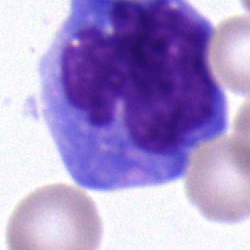{"cell_type": "progranulocyte"}